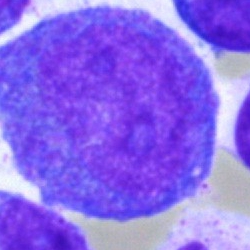

Cell at the center identified as a progranulocyte.